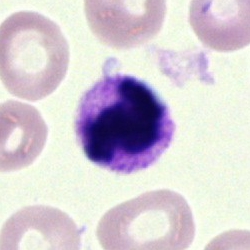
Classification: segmented neutrophil.